May-Grünwald-Giemsa/Pappenheim stain. Bone marrow aspirate smear.
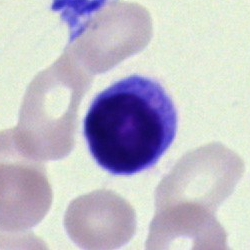Morphological class — lymphocyte.